250 by 250 pixels; bone marrow smear
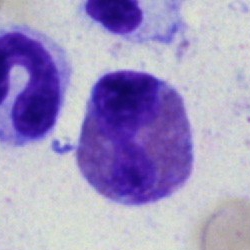
A basophil.